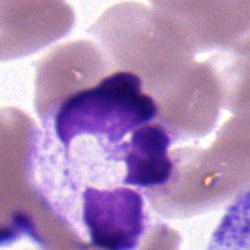Cell at the center identified as a segmented neutrophil.